Bone marrow aspirate smear
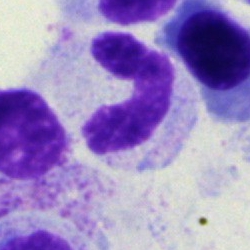The classification is band neutrophil.